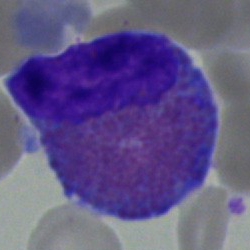 Q: Which cell type is shown here?
A: Eosinophilic granulocyte.